Bone marrow smear: 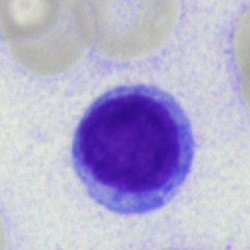 Showing a lymphocyte.